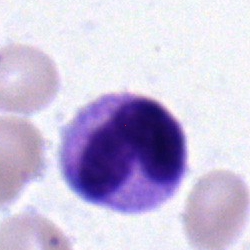 Bone marrow smear showing a stab cell.